Bone marrow smear:
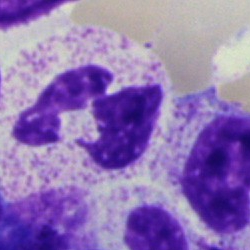 Morphology consistent with a segmented neutrophil.